Cell of interest centered in the field · bone marrow aspirate smear.
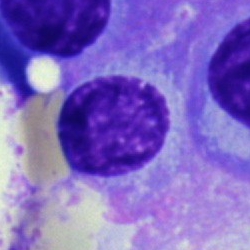Morphology consistent with a plasma cell.